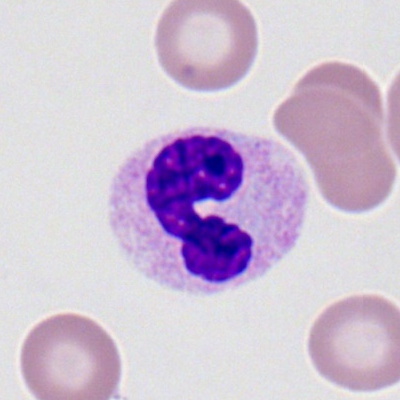

Cell at the center identified as a neutrophil (segmented).